Cropped around one cell. Bone marrow smear. 250 by 250 pixels: 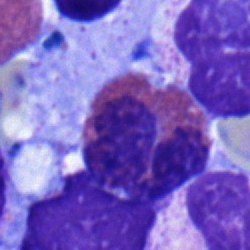 Specimen: bone marrow aspirate smear.
Cell: eosinophilic granulocyte.
Lineage: myeloid.